Bone marrow smear: 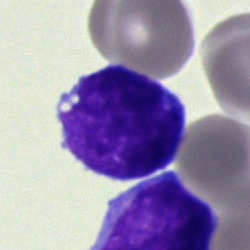 Q: What cell is this?
A: Blast.